Bone marrow smear.
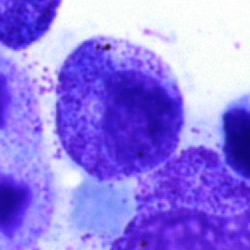

The cell shown is a myelocyte.